250×250 · bone marrow smear · field centered on one cell — 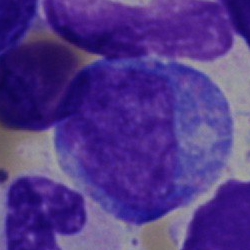The cell type is progranulocyte.